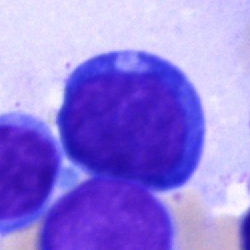

Showing a pronormoblast.